Bone marrow smear
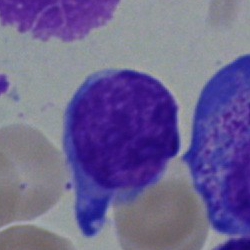

Specimen: bone marrow aspirate smear.
Cell type: blast.